Field centered on one cell · bone marrow aspirate smear · image size 250×250: 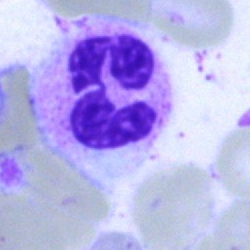
Q: What is the morphological classification of this cell?
A: This is a neutrophil (segmented).